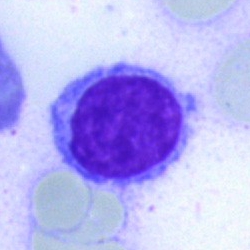
Impression — lymphocyte.